Bone marrow aspirate smear:
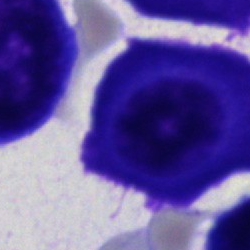Plasma cell.